Image size 250×250; 40× oil immersion; bone marrow smear
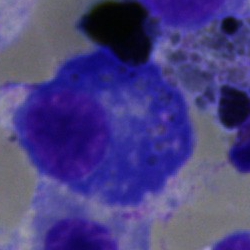

Plasmacyte.